Bone marrow smear. Field centered on one cell — 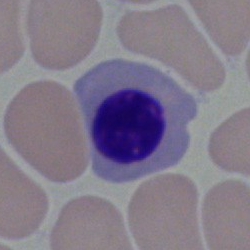Normoblast.